Bone marrow aspirate smear:
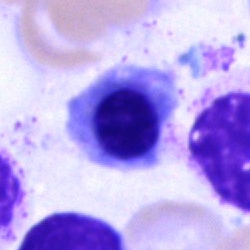 Q: What cell is this?
A: It is a normoblast.